250×250 px. Bone marrow aspirate smear.
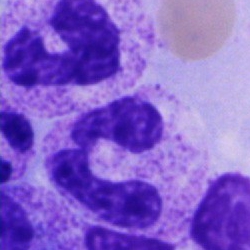
Cell type — polymorphonuclear neutrophil.